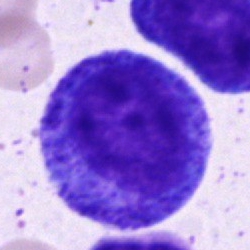
Promyelocyte.